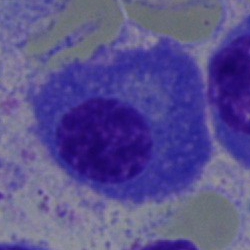
Showing a plasma cell.